Bone marrow smear:
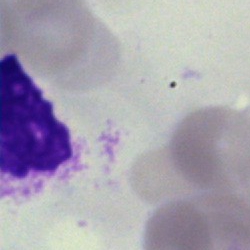Cell at the center identified as an artefact.